Bone marrow aspirate smear.
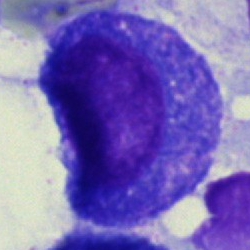
The cell shown is a progranulocyte.